Bone marrow aspirate smear. May-Grünwald-Giemsa/Pappenheim stain:
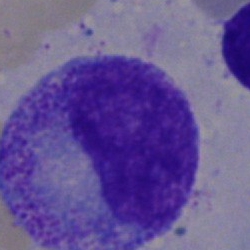

Impression → metamyelocyte.